MGG-stained; bone marrow aspirate smear
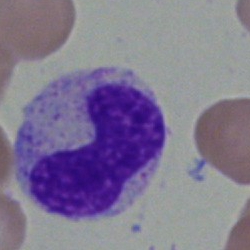
Q: What cell is this?
A: Metamyelocyte.